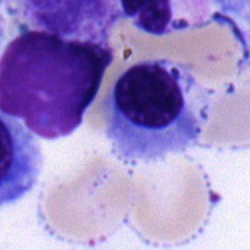 Morphological class — normoblast.